Bone marrow aspirate smear · 40× objective, oil immersion
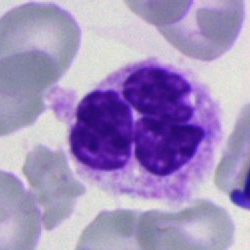

Morphology — segmented neutrophil.